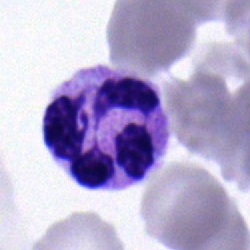
The cell shown is a segmented neutrophil.